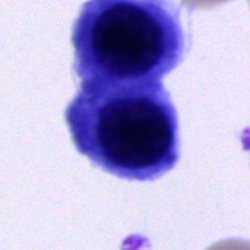Bone marrow smear showing an unidentifiable cell.